Bone marrow aspirate smear
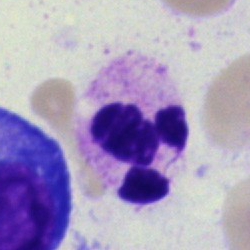Segmented neutrophil.